Bone marrow smear: 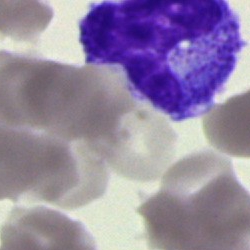 Morphology → unidentifiable cell.